MGG-stained · bone marrow smear · image size 250×250:
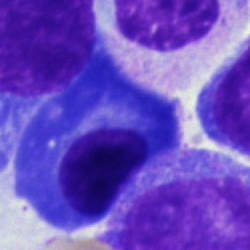The cell shown is a plasmacyte.